Bone marrow aspirate smear · field centered on one cell:
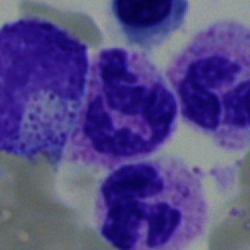A neutrophil (segmented).